Bone marrow aspirate smear. 250×250 — 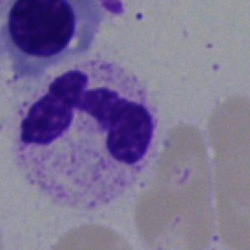Q: What type of cell is this?
A: A neutrophil (segmented).